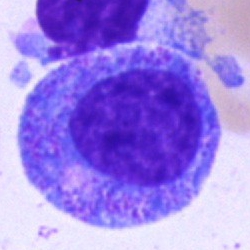 {"cell_type": "progranulocyte", "lineage": "myeloid"}